40× oil immersion; bone marrow smear:
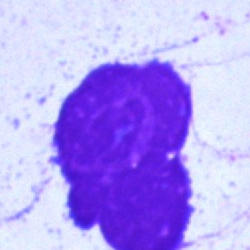 The cell shown is an artefact.